Bone marrow aspirate smear · brightfield microscopy, 40× oil immersion: 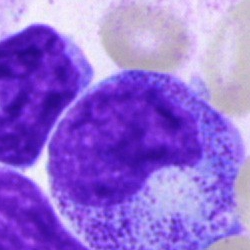Cell at the center identified as a promyelocyte.